Bone marrow aspirate smear.
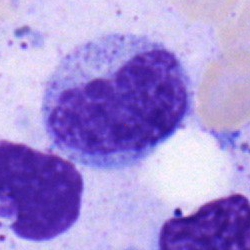

A metamyelocyte.